Bone marrow smear — 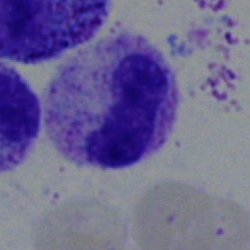
Q: What type of cell is this?
A: It is a neutrophil (band).